Brightfield microscopy, 40× oil immersion · bone marrow smear
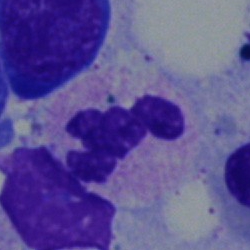
Q: What cell is this?
A: This is a polymorphonuclear neutrophil.